Image size 250×250. Bone marrow smear.
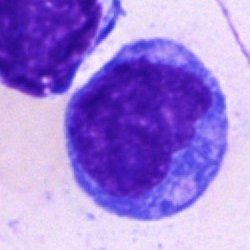 Classification — blast.